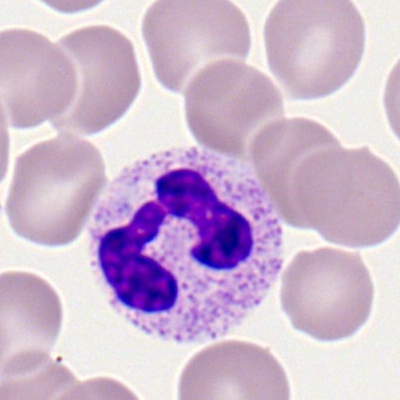Specimen: peripheral blood smear.
Morphological class: segmented neutrophil.
Lineage: myeloid.